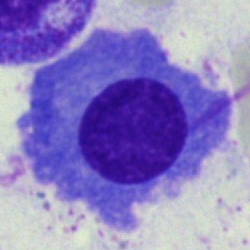The morphological class is plasma cell.